Image size 400×400. Peripheral blood film:
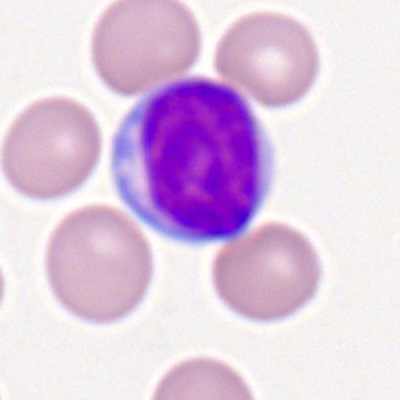The cell shown is a lymphocyte.